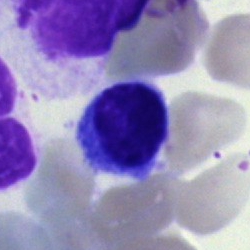 Cell type = lymphocyte.